Bone marrow smear.
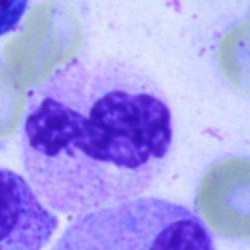

The cell shown is a polymorphonuclear neutrophil.